Bone marrow aspirate smear. Field centered on one cell:
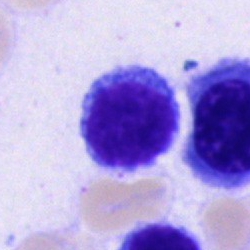 {"cell_type": "lymphocyte", "lineage": "lymphoid"}